MGG-stained; bone marrow smear: 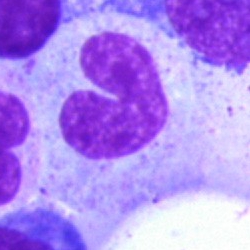Morphological class: band-form neutrophil.